Bone marrow smear — 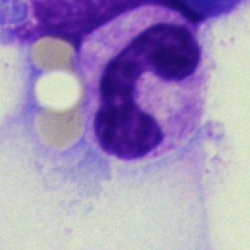This is a band neutrophil.